250×250 px · bone marrow aspirate smear:
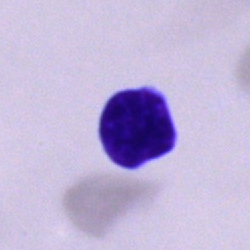 A lymphocyte.